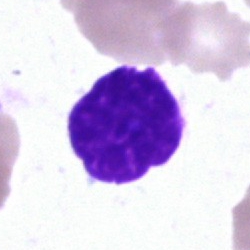
Bone marrow smear showing an artifact.